Bone marrow smear. 40× objective, oil immersion — 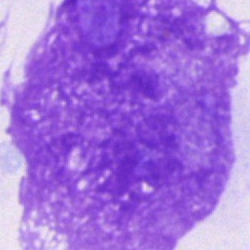

Q: What is shown here?
A: This is an artefact.